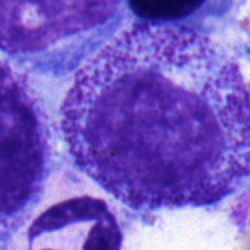 Q: What is shown here?
A: It is a myelocyte.